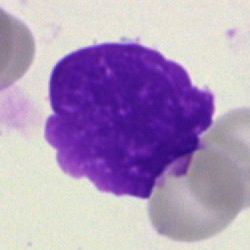 Cell type — artifact.